Cell of interest centered in the field. Bone marrow aspirate smear:
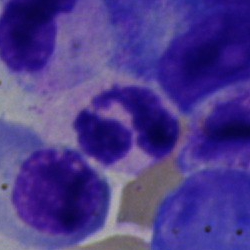
Cell = segmented neutrophil.